Bone marrow aspirate smear
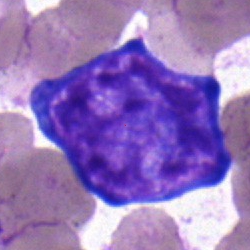
Q: What cell is this?
A: Pronormoblast.